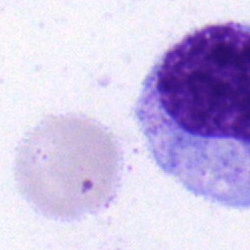

Morphology — myelocyte.